Bone marrow smear:
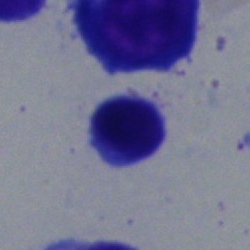
Impression → lymphocyte.